Bone marrow aspirate smear
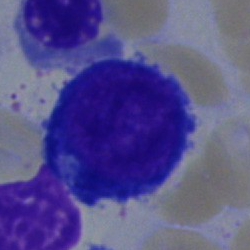

Impression → pronormoblast.